Bone marrow aspirate smear. Brightfield, 40× oil-immersion objective: 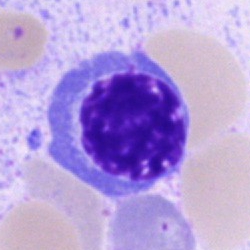 Specimen: bone marrow aspirate smear.
Cell type: erythroblast.